Bone marrow aspirate smear. May-Grünwald-Giemsa stain
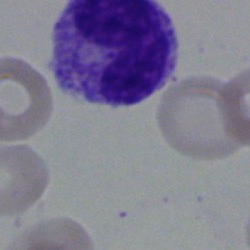Cell at the center identified as a neutrophil (band).